Bone marrow smear; Pappenheim-stained; cell of interest centered in the field:
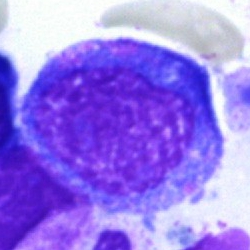Showing a progranulocyte.